Bone marrow aspirate smear. May-Grünwald-Giemsa/Pappenheim stain
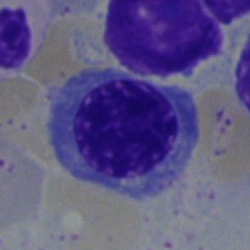 {"cell_type": "nucleated red blood cell", "lineage": "erythroid"}